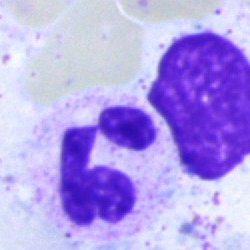The morphological class is polymorphonuclear neutrophil.